40× oil immersion; MGG-stained; bone marrow aspirate smear
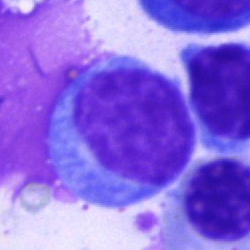 A lymphocyte.